Bone marrow smear
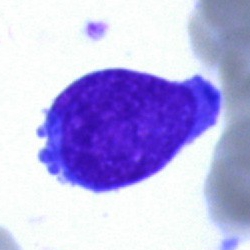Impression — blast cell.